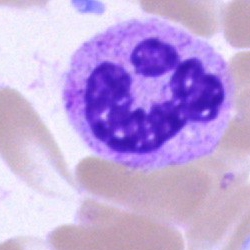Classification — neutrophil (segmented).